Bone marrow aspirate smear; 40× oil immersion: 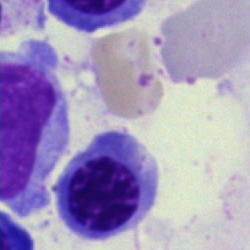Cell: nucleated red blood cell.